Bone marrow aspirate smear:
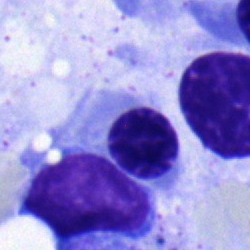
The cell shown is a normoblast.